Bone marrow smear; cell of interest centered in the field.
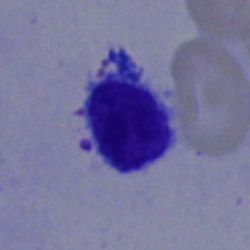

The cell shown is a lymphocyte.